May-Grünwald-Giemsa stain · bone marrow smear · 250×250 px: 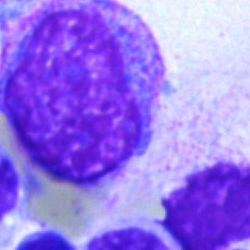
Q: Which cell type is shown here?
A: Promyelocyte.